Bone marrow smear
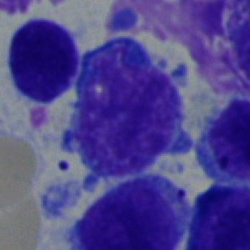Impression → lymphocyte.